Bone marrow aspirate smear: 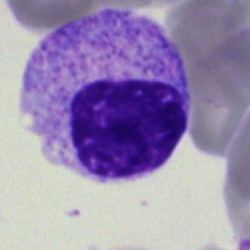
Classification = myelocyte.